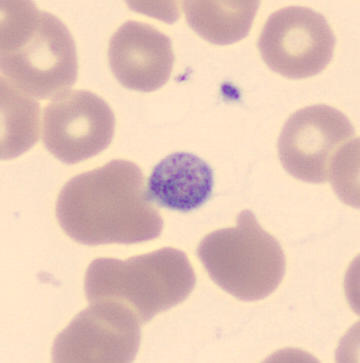 The classification is platelet.